Bone marrow aspirate smear; 40× objective, oil immersion:
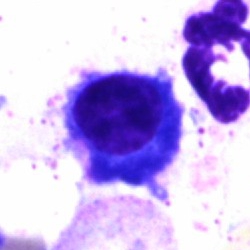Cell type = plasmacyte.